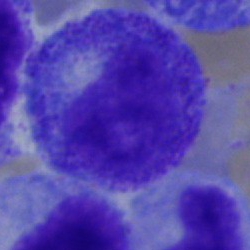

The cell shown is a myelocyte.